Brightfield microscopy, 40× oil immersion · bone marrow smear
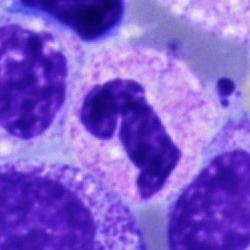 Q: What is shown here?
A: This is a segmented neutrophil.